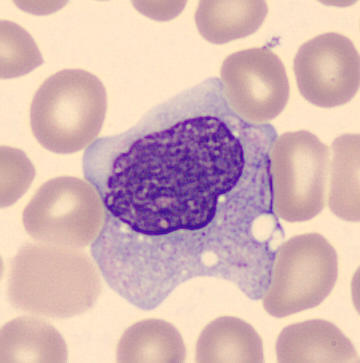

A monocyte on a peripheral blood smear.